Bone marrow aspirate smear; 250×250 px: 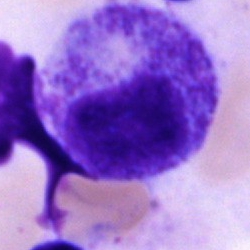
Cell at the center identified as a promyelocyte.